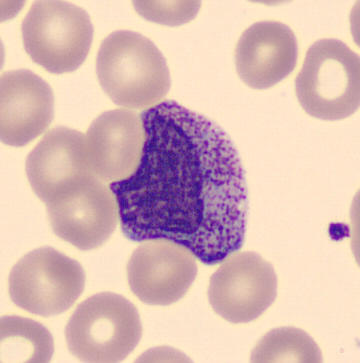Morphology consistent with a metamyelocyte.